Bone marrow smear; brightfield microscopy, 40× oil immersion; MGG-stained — 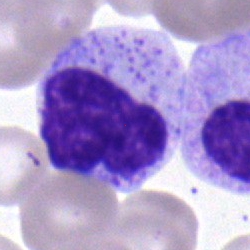

A band-form neutrophil.